Bone marrow smear
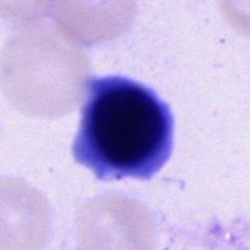

Specimen: bone marrow aspirate smear.
Cell type: unidentifiable cell.